Bone marrow smear; brightfield microscopy, 40× oil immersion:
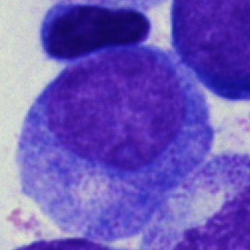
{"cell_type": "progranulocyte", "lineage": "myeloid"}